Peripheral blood film · Romanowsky-stained: 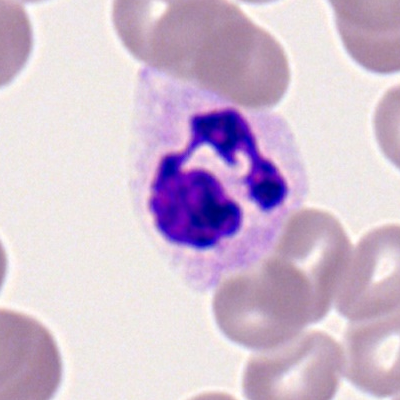

Q: Identify the cell.
A: Polymorphonuclear neutrophil.